Brightfield, 40× oil-immersion objective. Cell of interest centered in the field. Bone marrow smear.
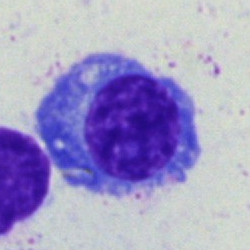
Specimen: bone marrow aspirate smear.
Cell: plasma cell.
Lineage: lymphoid.